Bone marrow aspirate smear
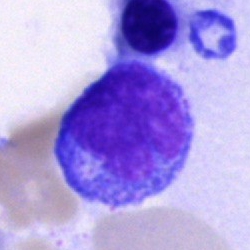 Monocyte.